Bone marrow smear; brightfield microscopy, 40× oil immersion:
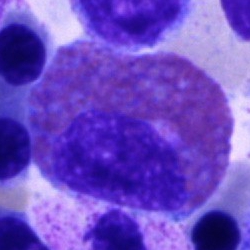 Morphology → eosinophil.